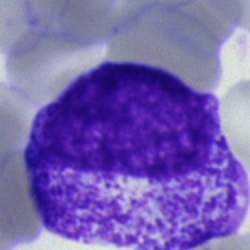Specimen: bone marrow smear.
Classification: myelocyte.
Lineage: myeloid.